Bone marrow smear — 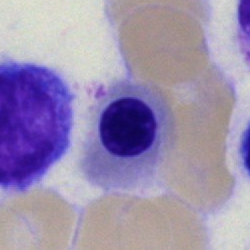 Normoblast.